Bone marrow smear
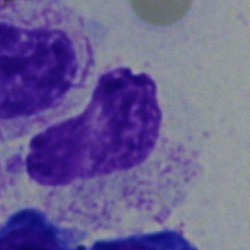
Cell type = metamyelocyte.